Single-cell crop · 250×250 · bone marrow smear — 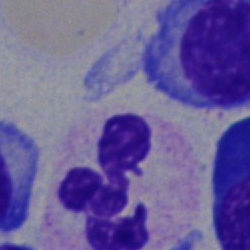 Cell = polymorphonuclear neutrophil.